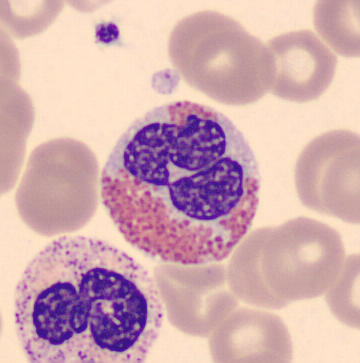

An eosinophil. Peripheral blood smear · CellaVision DM96 digital cell image.